Bone marrow aspirate smear — 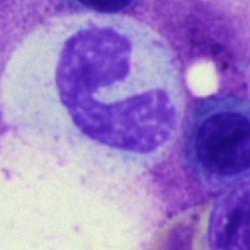

Morphological class = polymorphonuclear neutrophil.